250×250 px. May-Grünwald-Giemsa/Pappenheim stain. Bone marrow aspirate smear.
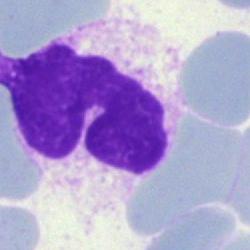

Q: What is shown here?
A: An artefact.